MGG-stained; bone marrow aspirate smear — 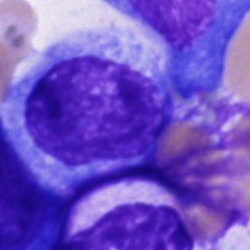
Specimen: bone marrow smear.
Morphological class: unidentifiable cell.